Bone marrow aspirate smear — 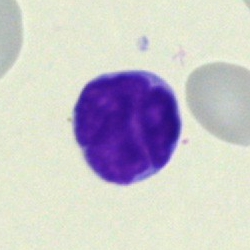{"cell_type": "lymphocyte", "lineage": "lymphoid"}